Brightfield, 40× oil-immersion objective; bone marrow smear:
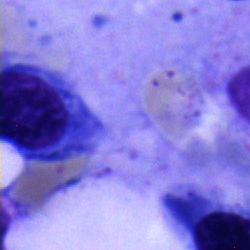

Morphology → nucleated red cell.